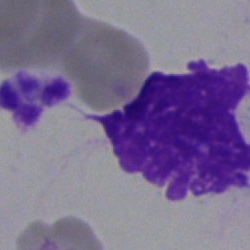
Morphology → artefact.